Peripheral blood film
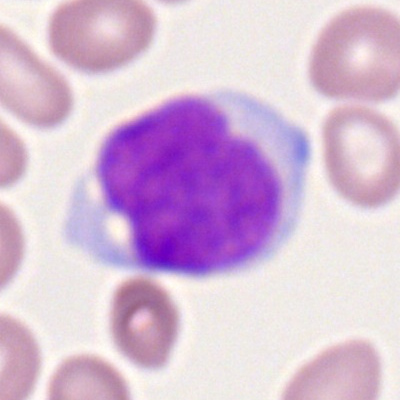
Specimen: peripheral blood smear.
Morphological class: monocyte.
Lineage: myeloid.